Bone marrow aspirate smear: 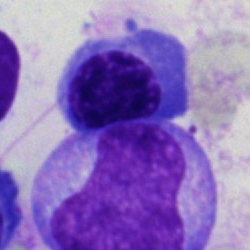 Showing a nucleated red blood cell.